Bone marrow smear; cell of interest centered in the field; Pappenheim-stained.
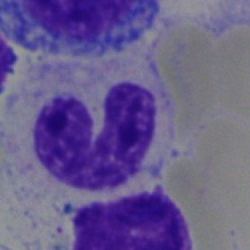

Morphological class: stab cell.